Bone marrow aspirate smear · single-cell crop · 40× oil immersion.
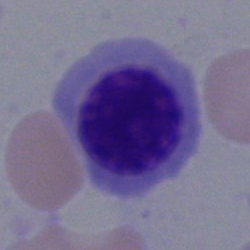
Classification: erythroblast.